Bone marrow aspirate smear. May-Grünwald-Giemsa stain — 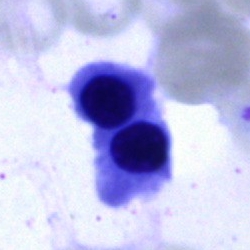Morphology consistent with a nucleated red blood cell.